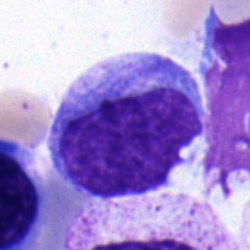 Cell type = blast.